40× oil immersion; single-cell crop; bone marrow smear
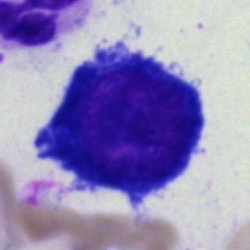

Impression → nucleated red cell.